Field centered on one cell; bone marrow aspirate smear; Pappenheim-stained.
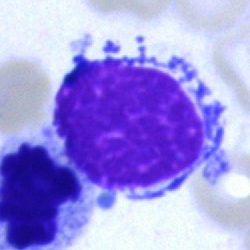
{"cell_type": "artifact"}